Bone marrow smear
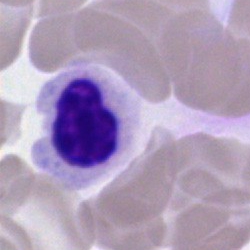 Nucleated red cell.